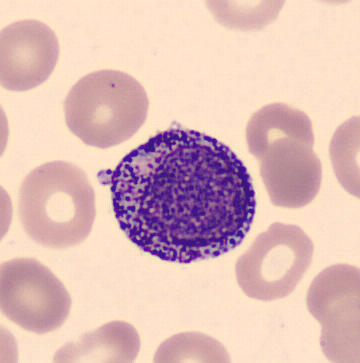Classification — promyelocyte.